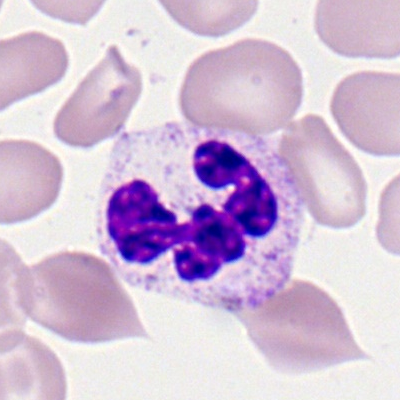Neutrophil (segmented).